Bone marrow aspirate smear
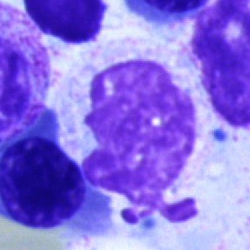 The morphological class is artefact.